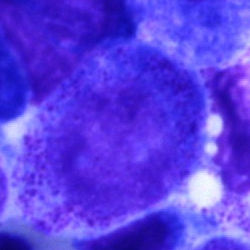Morphology — progranulocyte.